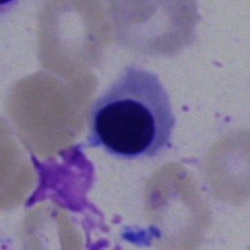Q: What is the morphological classification of this cell?
A: Erythroblast.